Bone marrow aspirate smear — 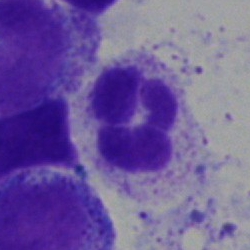 Cell at the center identified as a polymorphonuclear neutrophil.